Bone marrow aspirate smear — 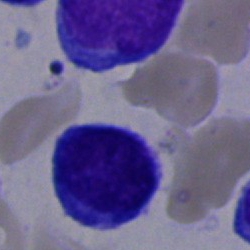 Classification = lymphocyte.